Bone marrow aspirate smear
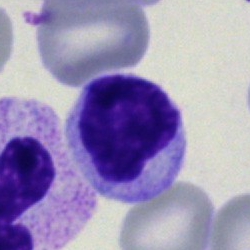

Cell at the center identified as a lymphocyte.